Bone marrow smear — 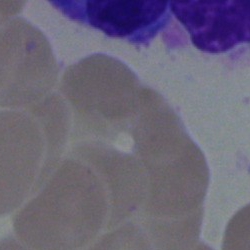
Showing an artifact.